Image size 250×250; bone marrow smear: 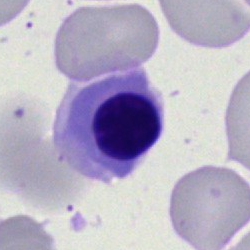Morphology → nucleated red blood cell.